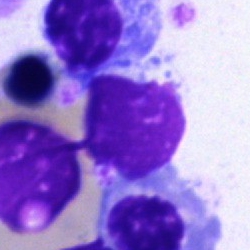 Q: What is shown here?
A: An artefact.